Bone marrow smear; 250 by 250 pixels.
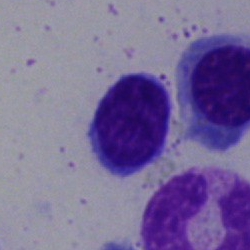Showing a lymphocyte.